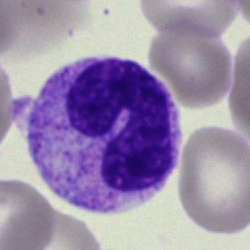

Q: What type of cell is this?
A: Band neutrophil.